Bone marrow smear.
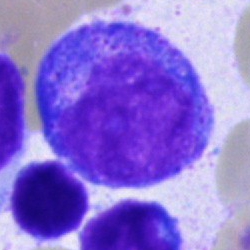Classification: promyelocyte.